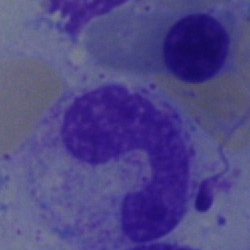Classification: band-form neutrophil.